Bone marrow aspirate smear. 40× oil immersion. Field centered on one cell — 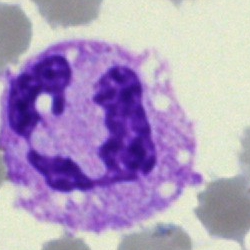
The cell shown is a segmented neutrophil.